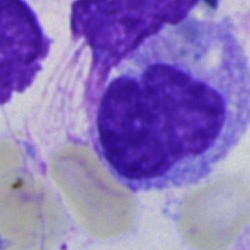Showing a monocyte.